Peripheral blood smear: 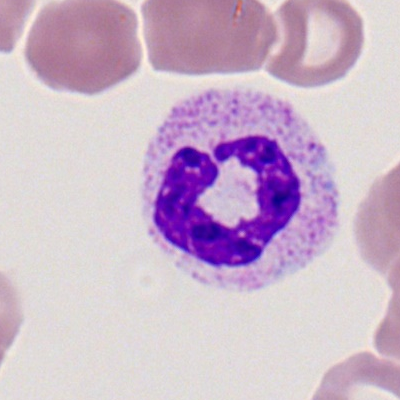
Neutrophil (segmented).